Bone marrow aspirate smear:
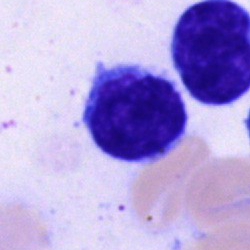Cell = lymphocyte.